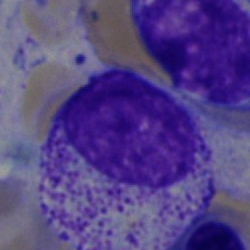
The cell type is myelocyte.